Peripheral blood film: 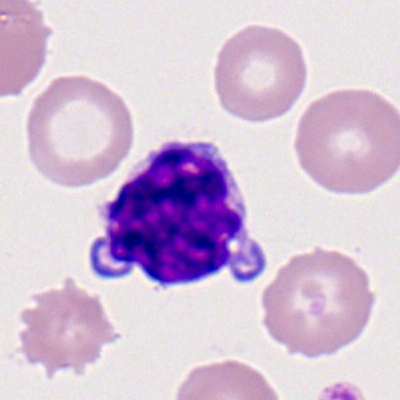

Classification = lymphocyte.